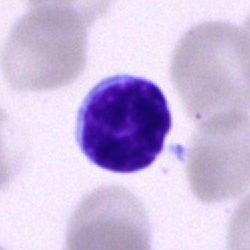

Specimen: bone marrow smear.
Morphological class: lymphocyte.
Lineage: lymphoid.